Bone marrow aspirate smear:
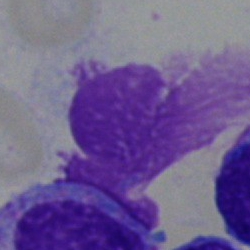
An artifact.